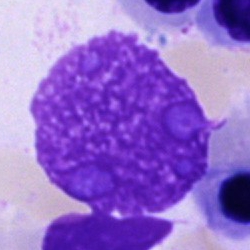 Impression — artifact.